Bone marrow smear:
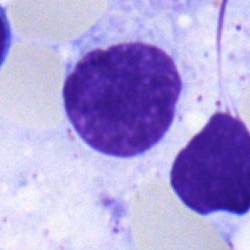 Classification = lymphocyte.